Bone marrow smear.
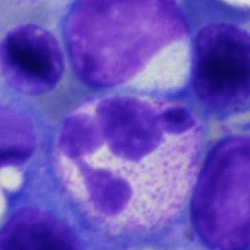

{"cell_type": "polymorphonuclear neutrophil"}